Bone marrow aspirate smear.
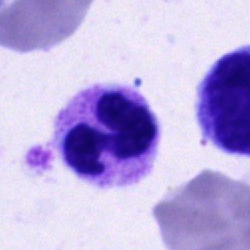
Morphological class — polymorphonuclear neutrophil.